Brightfield microscopy, 40× oil immersion. Bone marrow aspirate smear
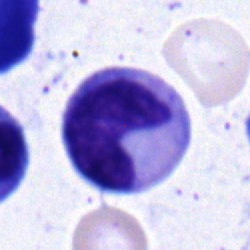

Q: What is the morphological classification of this cell?
A: A stab cell.